Bone marrow aspirate smear: 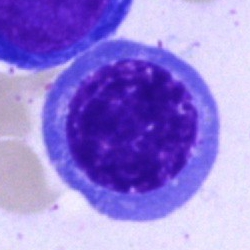
Erythroblast.